Image size 250×250 · bone marrow smear:
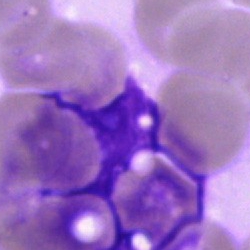

Cell type: lymphocyte.